Bone marrow aspirate smear — 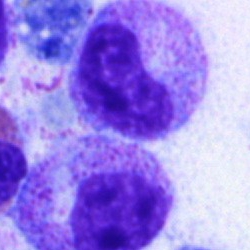

Specimen: bone marrow smear.
Cell type: metamyelocyte.